250 by 250 pixels. Bone marrow smear. Cropped around one cell: 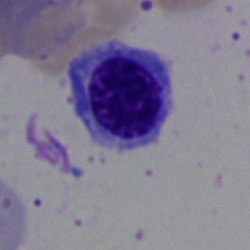

Classification: nucleated red blood cell.